Bone marrow aspirate smear.
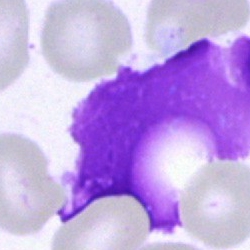
Cell = artefact.